400 by 400 pixels; peripheral blood smear:
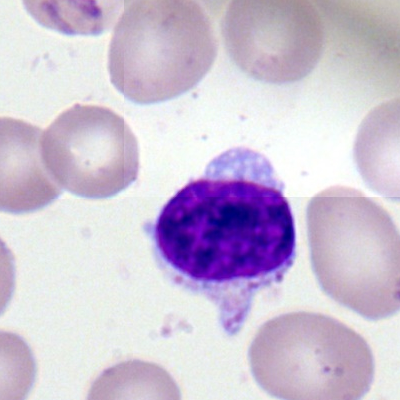This is a lymphocyte.